Bone marrow smear: 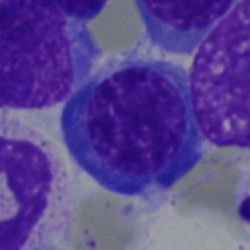 Morphological class: nucleated red blood cell.